Bone marrow aspirate smear · 250 by 250 pixels
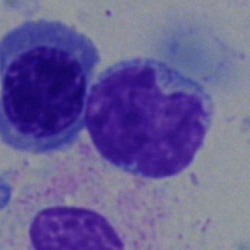

Specimen: bone marrow aspirate smear.
Morphological class: lymphocyte.
Lineage: lymphoid.